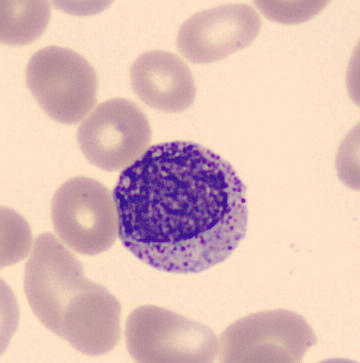 Morphology → myelocyte.
Image: Peripheral blood film.